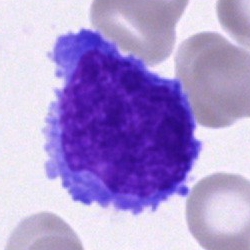 A lymphocyte on a bone marrow smear.